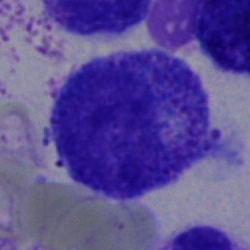 Morphology consistent with a progranulocyte.